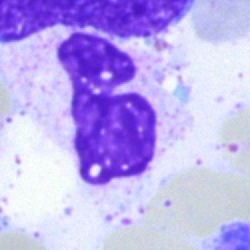
{"cell_type": "artifact"}